Bone marrow aspirate smear — 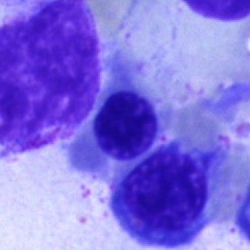Nucleated red blood cell.